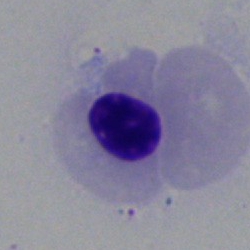

Morphology consistent with a nucleated red blood cell.